Image size 250×250 · bone marrow smear · Pappenheim-stained:
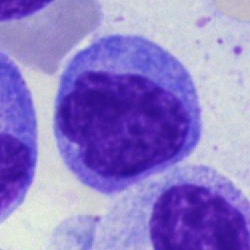

This is a monocyte.